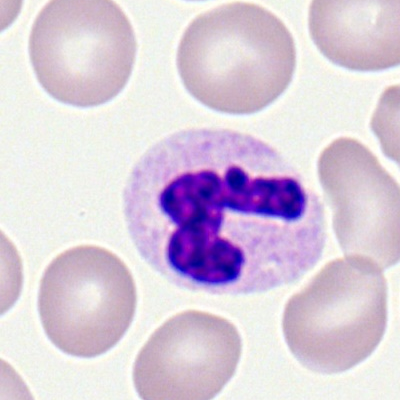
Classification: neutrophil (segmented).